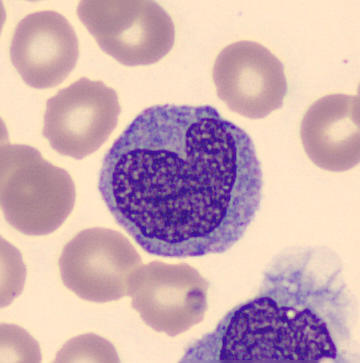 The classification is monocyte.

Preparation: Peripheral blood film.